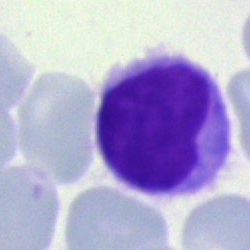Specimen: bone marrow aspirate smear.
Cell type: lymphocyte.